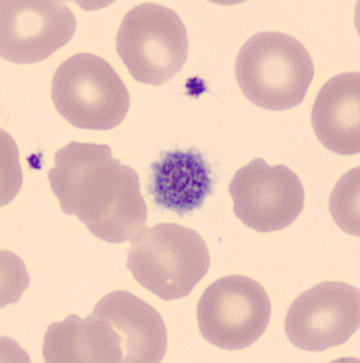

Q: What is this?
A: This is a platelet (thrombocyte).